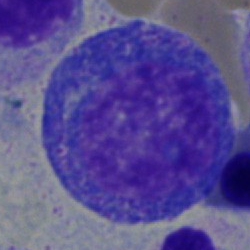Q: Identify the cell.
A: This is a progranulocyte.